250×250; bone marrow smear:
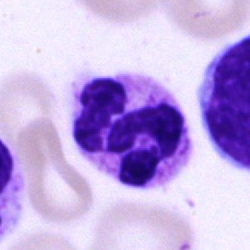Morphology — polymorphonuclear neutrophil.